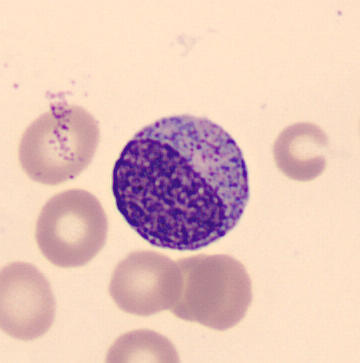
Peripheral blood smear.

Q: What is shown here?
A: A myelocyte.